Bone marrow aspirate smear.
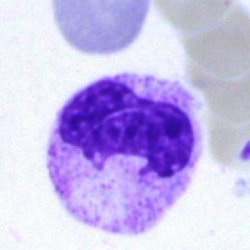The cell shown is a band neutrophil.